Field centered on one cell · bone marrow smear — 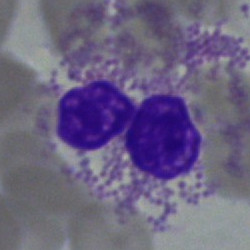Cell type — eosinophil.